Bone marrow aspirate smear
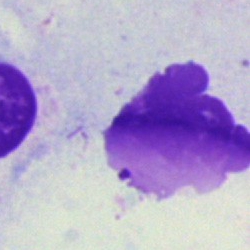 Specimen: bone marrow smear.
Morphological class: artifact.